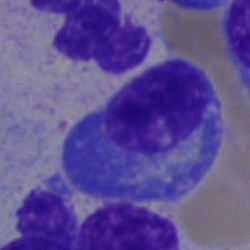

Cell type = plasma cell.